Bone marrow smear; MGG-stained:
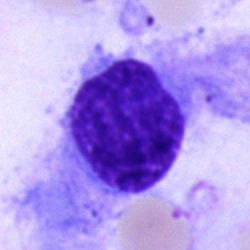 This is an unidentifiable cell.